Bone marrow smear · cell of interest centered in the field — 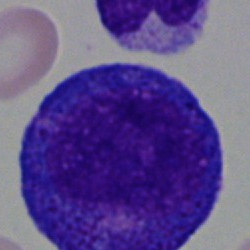 Specimen: bone marrow smear.
Cell: progranulocyte.